Bone marrow smear — 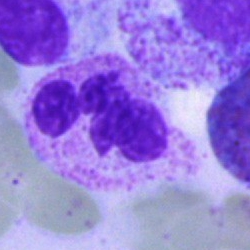 Cell at the center identified as a neutrophil (segmented).